Brightfield, 40× oil-immersion objective. Bone marrow aspirate smear
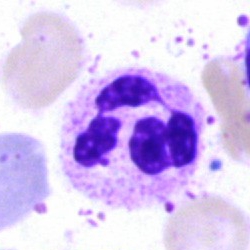 Morphology — polymorphonuclear neutrophil.